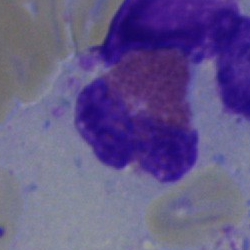
Cell = eosinophilic granulocyte.